Bone marrow smear: 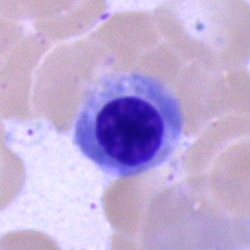

The morphological class is normoblast.